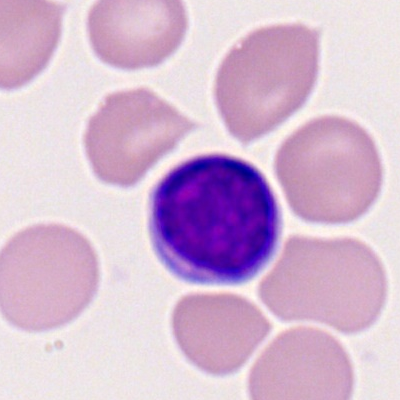
Q: What cell is this?
A: It is a typical lymphocyte.